Bone marrow aspirate smear; May-Grünwald-Giemsa/Pappenheim stain; brightfield, 40× oil-immersion objective
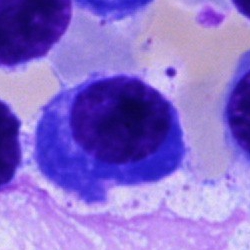

Specimen: bone marrow smear.
Classification: plasma cell.
Lineage: lymphoid.